Bone marrow smear:
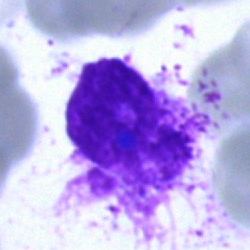 Q: What is shown here?
A: It is an artefact.